Bone marrow smear; image size 250×250.
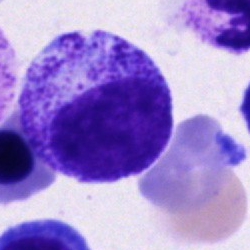

Specimen: bone marrow aspirate smear.
Classification: progranulocyte.